May-Grünwald-Giemsa/Pappenheim stain · bone marrow aspirate smear — 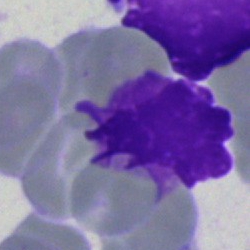 Q: What is shown here?
A: An artifact.